Peripheral blood film; cropped around one cell; image size 400×400:
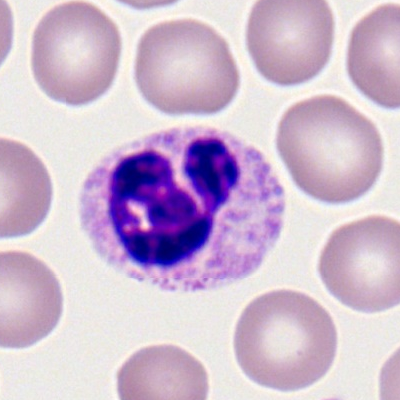 Cell = polymorphonuclear neutrophil.